Bone marrow smear · single-cell crop
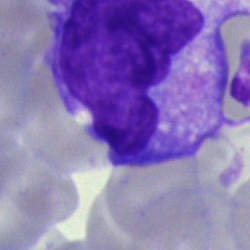

An artifact.